400×400 · peripheral blood film · Romanowsky-type stain.
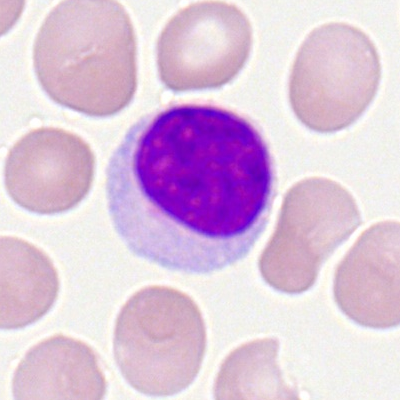 Showing a typical lymphocyte.